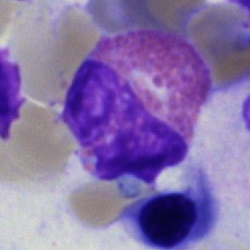
An eosinophilic granulocyte on a bone marrow smear.